Bone marrow smear: 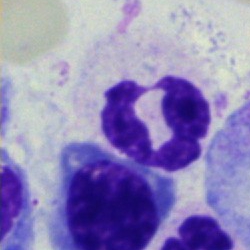
{"cell_type": "segmented neutrophil", "lineage": "myeloid"}